Bone marrow smear
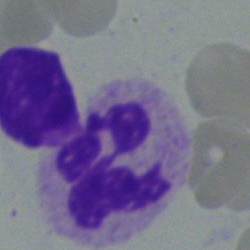Showing a neutrophil (segmented).